MGG-stained · bone marrow smear — 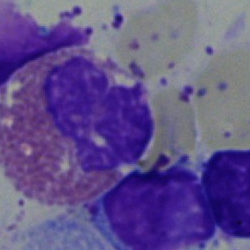 Showing an eosinophil.